MGG-stained. Bone marrow smear. 250×250 px — 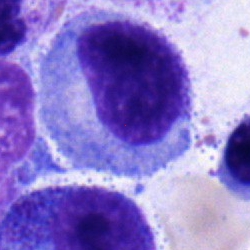 Q: What cell is this?
A: It is a promyelocyte.